Cropped around one cell. Bone marrow aspirate smear
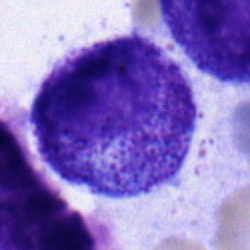
Morphological class = myelocyte.